Bone marrow aspirate smear · single-cell crop — 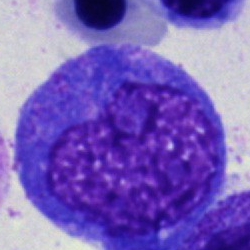
Q: Which cell type is shown here?
A: Promyelocyte.